Bone marrow aspirate smear:
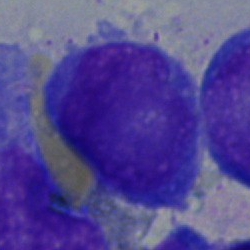 Specimen: bone marrow smear.
Classification: blast.